Cell of interest centered in the field · bone marrow aspirate smear — 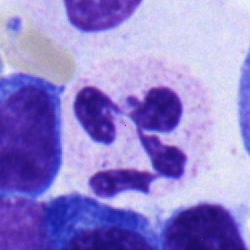 This is a segmented neutrophil.